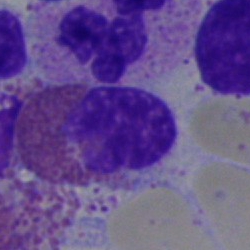
Bone marrow aspirate smear, cell at the center — eosinophilic granulocyte.